Bone marrow smear. May-Grünwald-Giemsa/Pappenheim stain. 250 by 250 pixels — 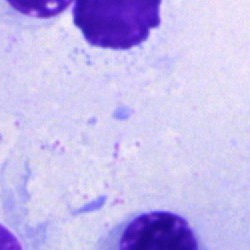

Cell type = artifact.